250×250 px · bone marrow aspirate smear
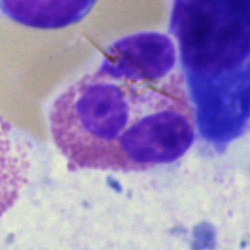Classification: eosinophilic granulocyte.